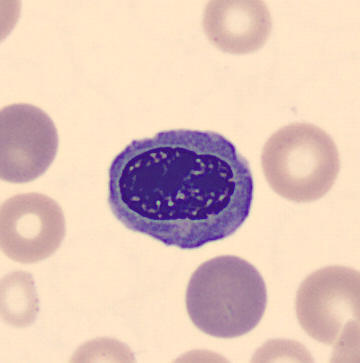

Normoblast.

Image: Peripheral blood film; 360×363 px.